Bone marrow smear — 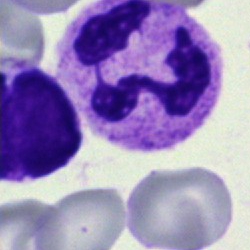Polymorphonuclear neutrophil.